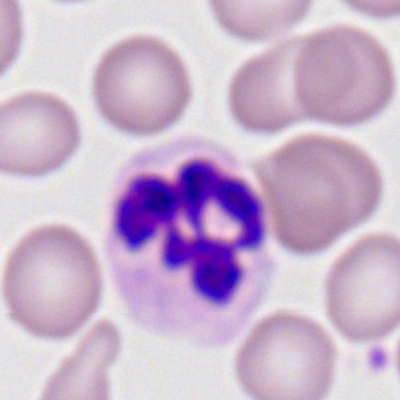 The cell is neutrophil (segmented).